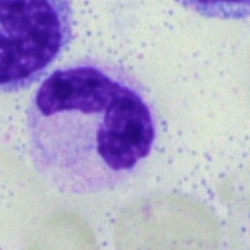 Cell type: segmented neutrophil.